Bone marrow smear · May-Grünwald-Giemsa stain: 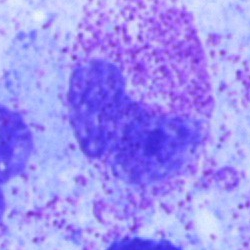The cell is band-form neutrophil.